Bone marrow smear:
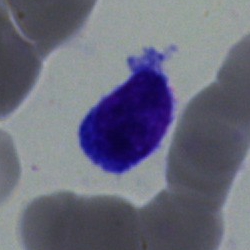The cell shown is a lymphocyte.